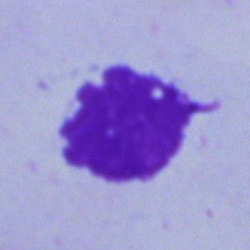

Specimen: bone marrow aspirate smear.
Morphological class: artefact.